Image size 250×250. Bone marrow aspirate smear
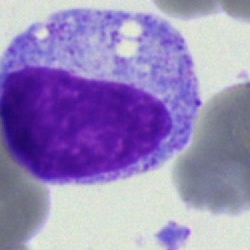 A promyelocyte.